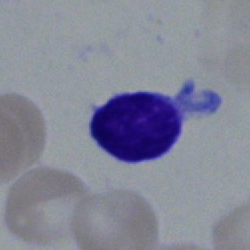Morphological class: lymphocyte.